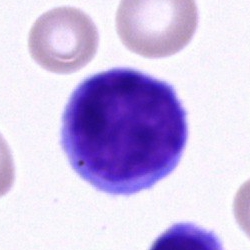

Morphology → lymphocyte.